May-Grünwald-Giemsa stain; cropped around one cell; bone marrow smear — 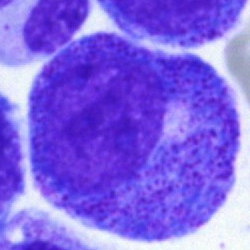
Morphological class — promyelocyte.